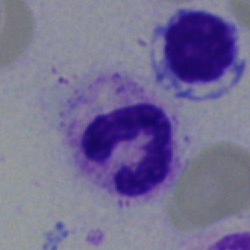

Morphology — polymorphonuclear neutrophil.